Bone marrow aspirate smear · Pappenheim-stained · single-cell crop — 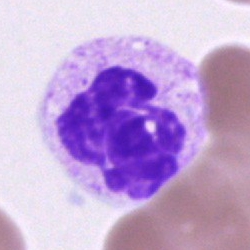Q: Which cell type is shown here?
A: A neutrophil (segmented).